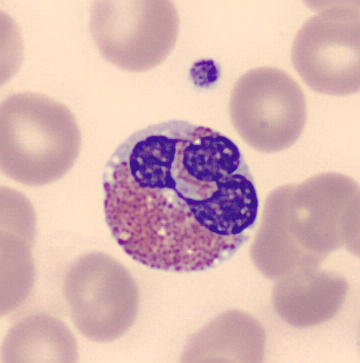

Impression — eosinophil.

Acquisition: Peripheral blood film.